Bone marrow smear.
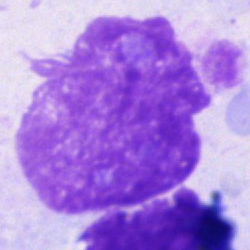
Specimen: bone marrow smear.
Classification: artifact.